Bone marrow smear: 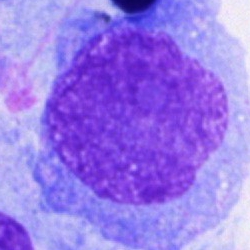 Q: Identify the cell.
A: This is a blast.